Bone marrow aspirate smear.
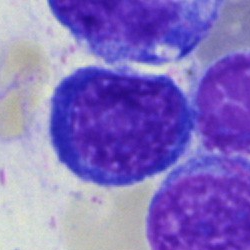

Showing a nucleated red cell.